Cell of interest centered in the field; bone marrow smear: 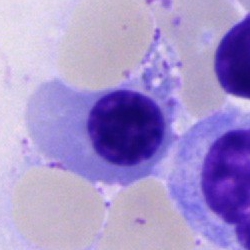Erythroblast.